Field centered on one cell. 250 by 250 pixels. Bone marrow smear: 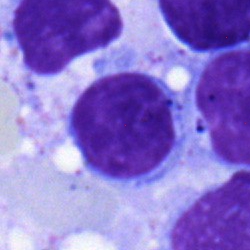

The morphological class is lymphocyte.